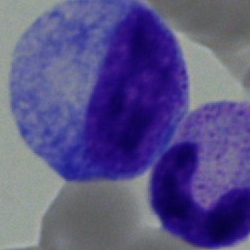
Classification — myelocyte.